Peripheral blood smear: 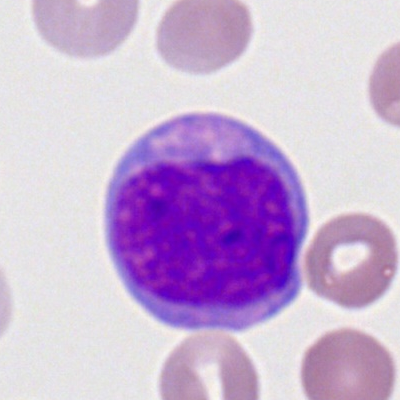

The cell shown is a myeloid blast.